Bone marrow smear — 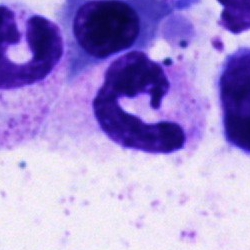 Impression → polymorphonuclear neutrophil.